Bone marrow smear.
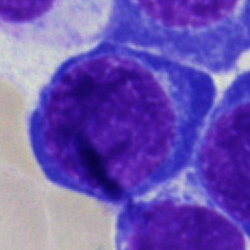Q: Which cell type is shown here?
A: This is an erythroblast.